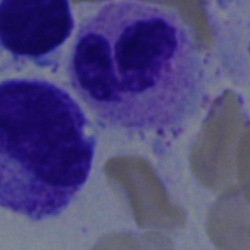Bone marrow aspirate smear, cell at the center — segmented neutrophil.